Brightfield, 40× oil-immersion objective; bone marrow aspirate smear: 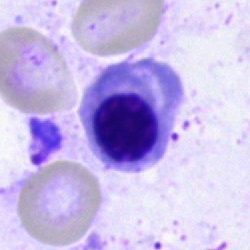Q: What is the morphological classification of this cell?
A: It is an erythroblast.